Bone marrow aspirate smear. 250×250
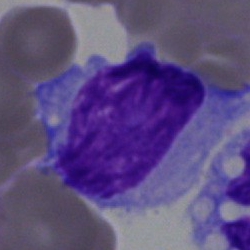 Q: What is the morphological classification of this cell?
A: A lymphocyte.